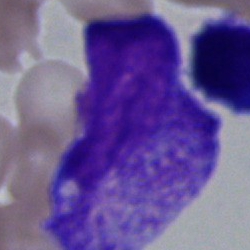The classification is myelocyte.